Image size 250×250; bone marrow aspirate smear:
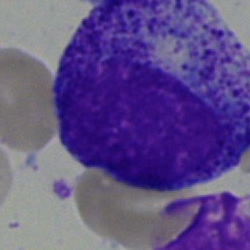Showing a progranulocyte.